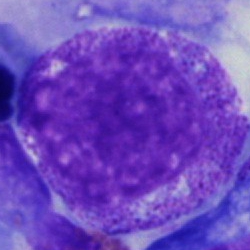A progranulocyte on a bone marrow smear.